100× objective, oil immersion; peripheral blood film.
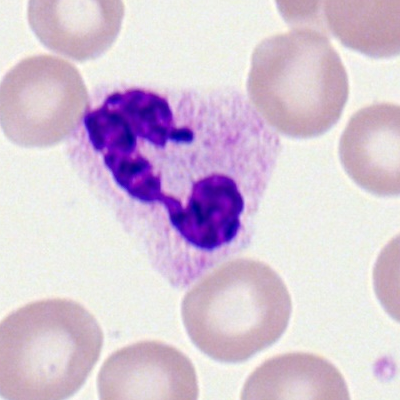

Neutrophil (segmented).